Pappenheim-stained; bone marrow aspirate smear — 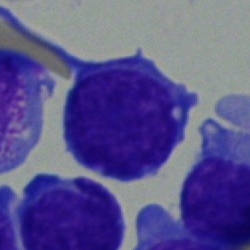
Cell type — blast.